250×250 px; bone marrow aspirate smear: 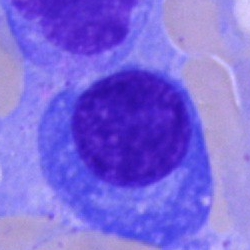
A plasmacyte.